Bone marrow aspirate smear:
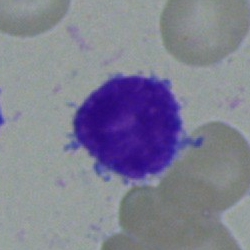
Morphology → blast.